Peripheral blood smear:
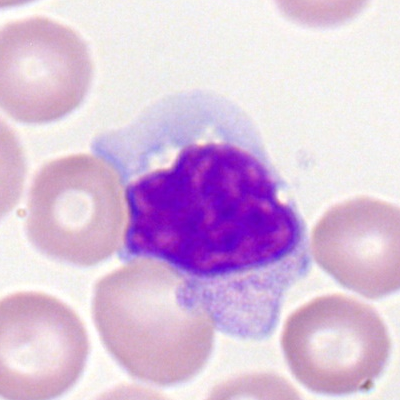 Cell = monocyte.